250 by 250 pixels · bone marrow aspirate smear
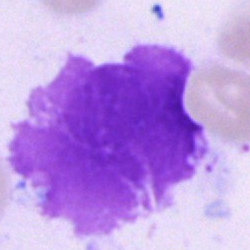 Morphology — artifact.